40× objective, oil immersion · bone marrow smear · MGG-stained — 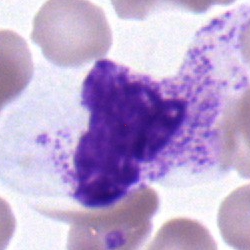

Morphological class: neutrophil (segmented).